Bone marrow aspirate smear:
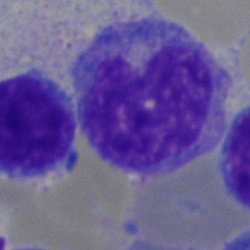

Morphology — monocyte.